Brightfield, 40× oil-immersion objective; bone marrow smear: 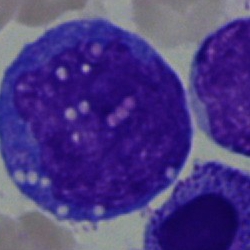
Cell type — blast.